Bone marrow smear — 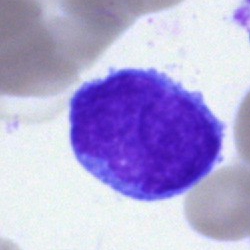Q: What is shown here?
A: It is a blast.